Peripheral blood film — 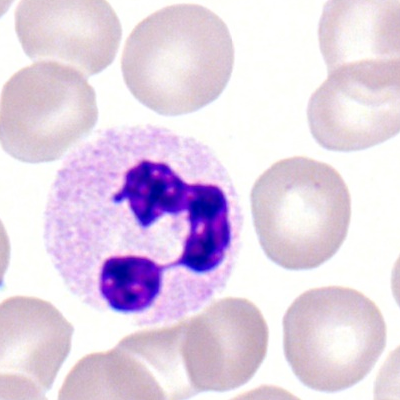
Showing a segmented neutrophil.